Image size 250×250; bone marrow smear.
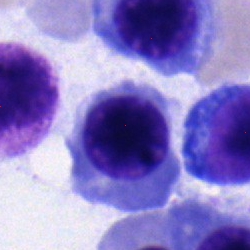

Morphological class = nucleated red cell.